Bone marrow aspirate smear; MGG-stained; 250×250
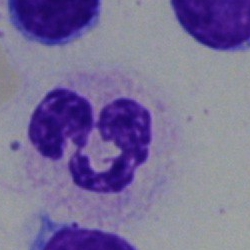
Q: Which cell type is shown here?
A: It is a polymorphonuclear neutrophil.